Bone marrow aspirate smear.
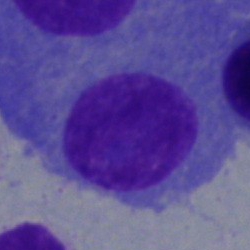This is a plasma cell.